Bone marrow smear.
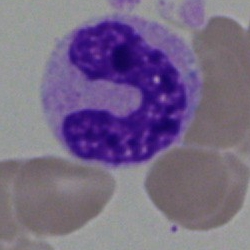

Specimen: bone marrow smear.
Cell: band-form neutrophil.
Lineage: myeloid.